Bone marrow aspirate smear — 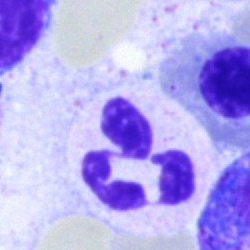

A neutrophil (segmented).